Pappenheim-stained · bone marrow aspirate smear · 250 by 250 pixels:
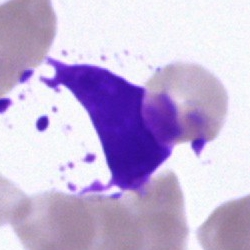
Morphological class = artefact.